40× oil immersion. Bone marrow smear:
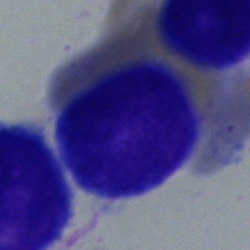 Morphology → blast cell.